Bone marrow smear: 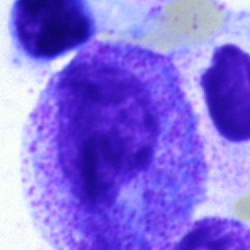 Specimen: bone marrow aspirate smear.
Classification: progranulocyte.
Lineage: myeloid.